Bone marrow smear
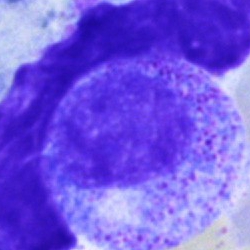

Cell at the center identified as a promyelocyte.